Bone marrow smear — 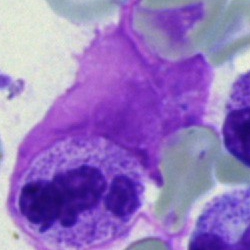 Polymorphonuclear neutrophil.